Bone marrow smear
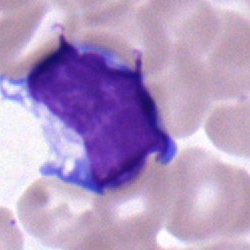 Q: Identify the cell.
A: Lymphocyte.